May-Grünwald-Giemsa/Pappenheim stain; bone marrow smear.
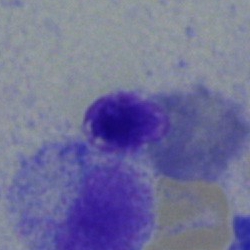 Cell — normoblast.